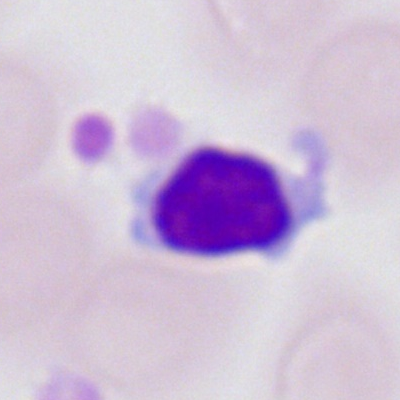 Morphological class: lymphocyte.